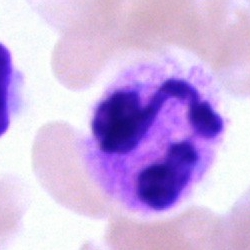 Classification: neutrophil (segmented).